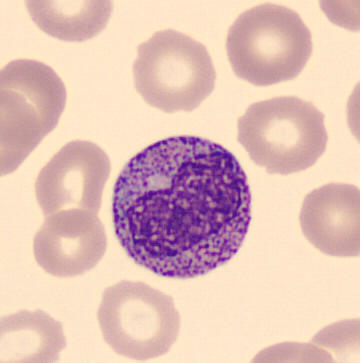 Specimen: peripheral blood film.
Cell type: metamyelocyte.
Lineage: myeloid.